Bone marrow aspirate smear · brightfield microscopy, 40× oil immersion.
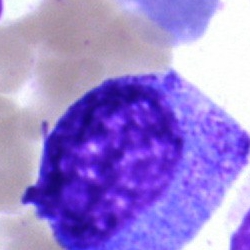
Cell type = promyelocyte.